Peripheral blood smear:
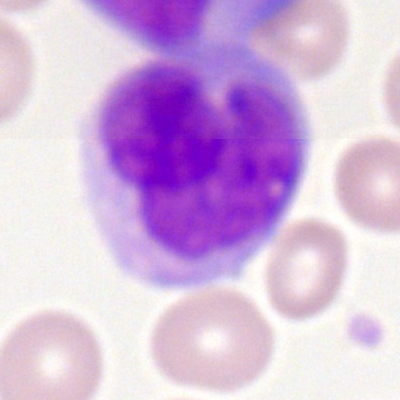 Cell type — monocyte.